May-Grünwald-Giemsa stain. Bone marrow smear — 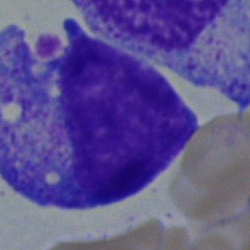Morphological class — progranulocyte.